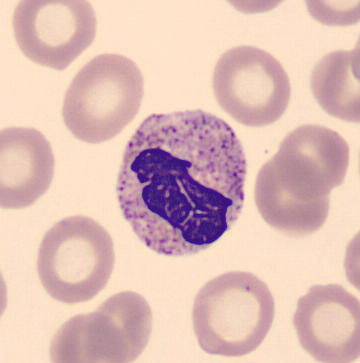

Image: Peripheral blood smear.

Morphology — band neutrophil.